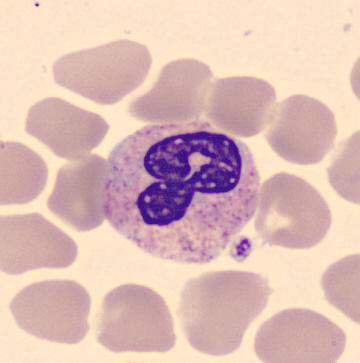 Peripheral blood smear.

Segmented neutrophil.